Field centered on one cell. Bone marrow smear. 40× oil immersion:
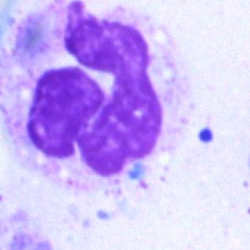
Q: What is shown here?
A: An artifact.